Bone marrow aspirate smear: 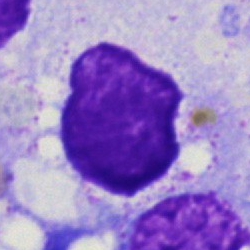
This is an artefact.